Peripheral blood smear — 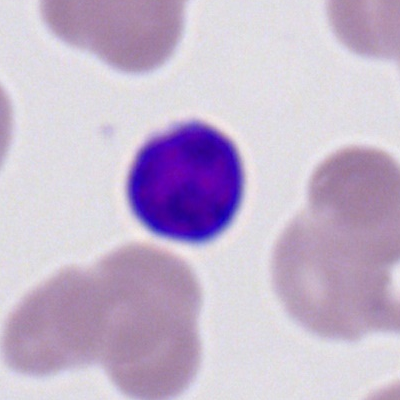
Classification = lymphocyte.